Single-cell crop · 100× oil immersion, 14.14 px/µm · peripheral blood film: 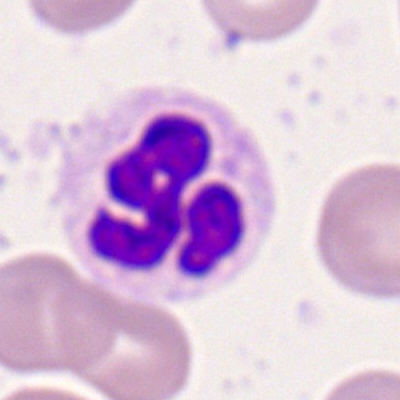Cell at the center identified as a neutrophil (segmented).